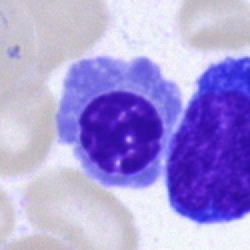Q: What is shown here?
A: Erythroblast.